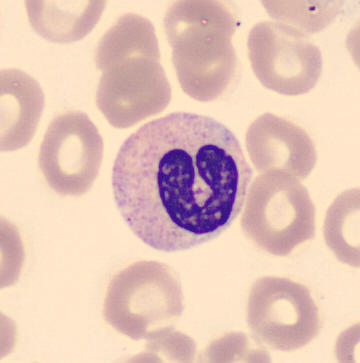

{"cell_type": "neutrophil (band)"}